Bone marrow aspirate smear; May-Grünwald-Giemsa/Pappenheim stain
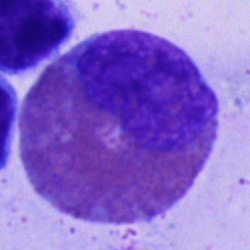Morphology → eosinophilic granulocyte.